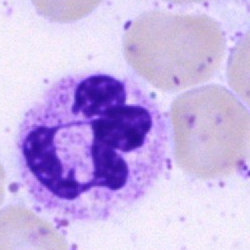

A segmented neutrophil on a bone marrow smear.